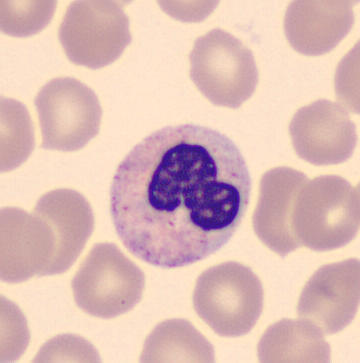

Specimen: peripheral blood smear.
Morphological class: band-form neutrophil.
Lineage: myeloid.